Bone marrow aspirate smear
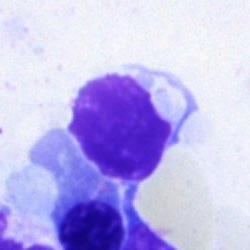 This is an artifact.